Image size 250×250; bone marrow aspirate smear — 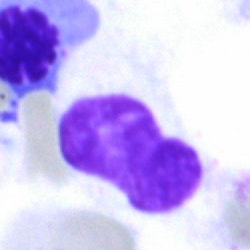

Morphology consistent with an artifact.